Bone marrow aspirate smear: 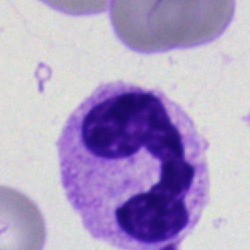
The morphological class is segmented neutrophil.